Bone marrow smear: 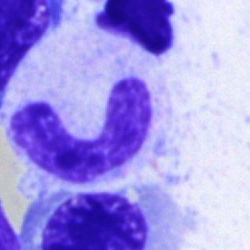Morphology consistent with a band-form neutrophil.